MGG-stained; bone marrow smear; field centered on one cell:
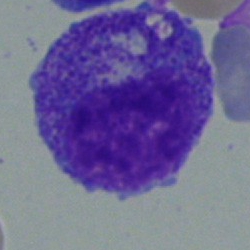
Q: What is the morphological classification of this cell?
A: This is a progranulocyte.